Bone marrow smear
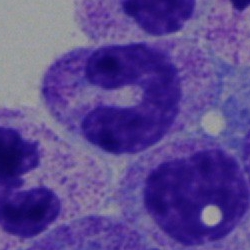 Cell at the center identified as a band neutrophil.